Bone marrow aspirate smear. 250×250. MGG-stained: 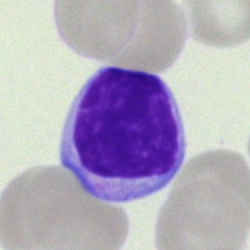

The cell is lymphocyte.